Bone marrow smear · 40× oil immersion:
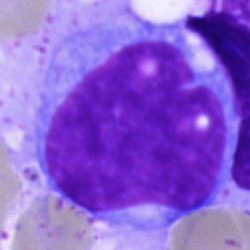
Morphological class: blast.